40× oil immersion. Bone marrow aspirate smear:
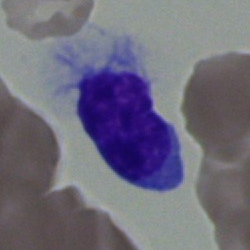
Specimen: bone marrow smear.
Cell type: lymphocyte.
Lineage: lymphoid.